Bone marrow aspirate smear:
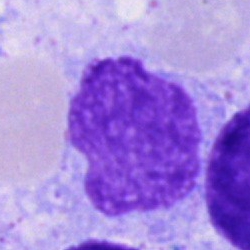 Cell at the center identified as an artifact.